Brightfield microscopy, 40× oil immersion · bone marrow smear:
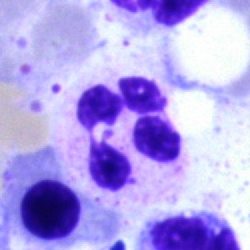 Q: Which cell type is shown here?
A: It is a polymorphonuclear neutrophil.